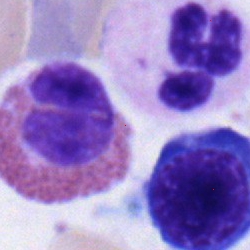 Classification: eosinophilic granulocyte.